Bone marrow aspirate smear · brightfield, 40× oil-immersion objective: 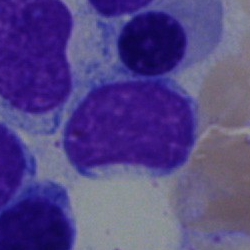 Specimen: bone marrow smear.
Morphological class: lymphocyte.